Brightfield microscopy, 40× oil immersion. Pappenheim-stained. Bone marrow smear: 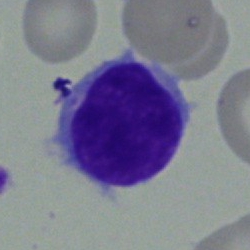{"cell_type": "lymphocyte", "lineage": "lymphoid"}